Bone marrow aspirate smear. Field centered on one cell. 40× objective, oil immersion.
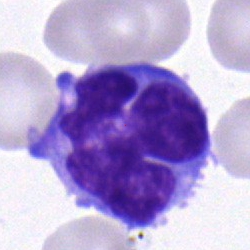

This is a monocyte.